Bone marrow smear; Pappenheim-stained; cropped around one cell.
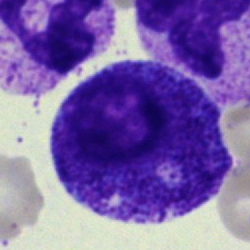
Cell type: myelocyte.